Bone marrow aspirate smear
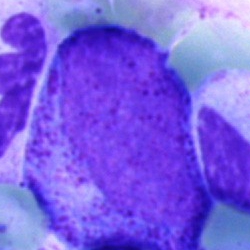
Q: Which cell type is shown here?
A: Progranulocyte.